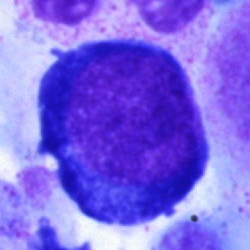
Specimen: bone marrow smear.
Classification: nucleated red blood cell.
Lineage: erythroid.